Bone marrow aspirate smear; image size 250×250
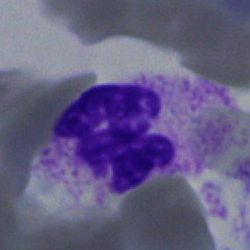Morphology consistent with a neutrophil (segmented).